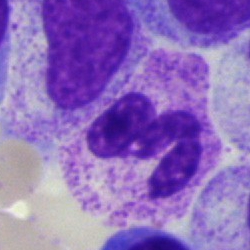Cell type — polymorphonuclear neutrophil.